Bone marrow smear · May-Grünwald-Giemsa/Pappenheim stain
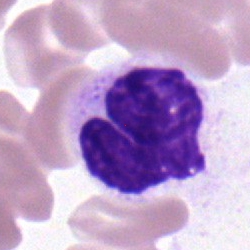 Cell — band neutrophil.